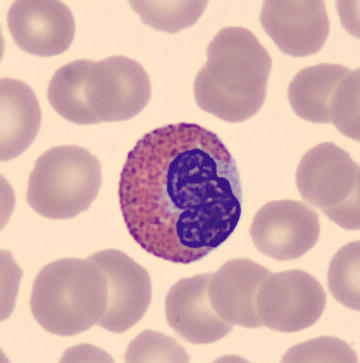

Classification: eosinophil.